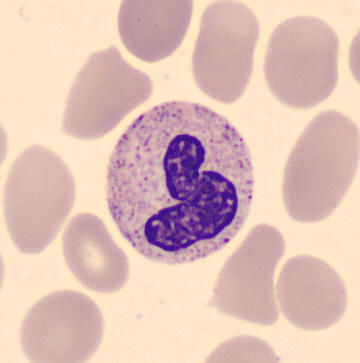Peripheral blood smear.
Showing a band-form neutrophil.